Bone marrow aspirate smear:
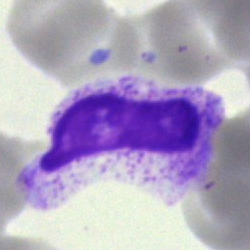
Morphology consistent with a metamyelocyte.